Bone marrow aspirate smear; cropped around one cell: 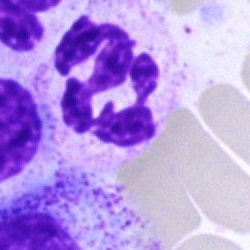

Neutrophil (segmented).